Bone marrow aspirate smear · 250×250 · brightfield microscopy, 40× oil immersion.
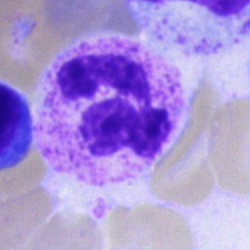

Showing a segmented neutrophil.